Bone marrow aspirate smear
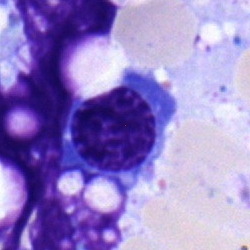 Showing a nucleated red cell.